Peripheral blood film:
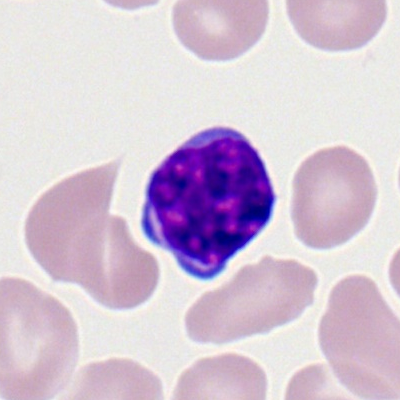 Q: Which cell type is shown here?
A: Typical lymphocyte.